Bone marrow smear.
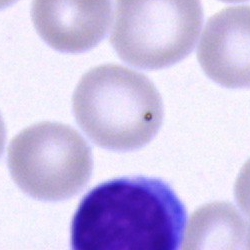

Q: What is the morphological classification of this cell?
A: A lymphocyte.